250×250 px. 40× objective, oil immersion. Bone marrow smear: 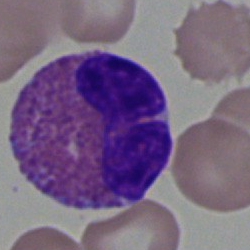
Cell — eosinophil.